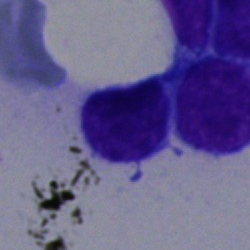

Cell type: lymphocyte.